Single-cell crop. Bone marrow smear:
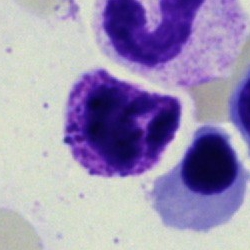
{"cell_type": "basophilic granulocyte", "lineage": "myeloid"}